Bone marrow aspirate smear
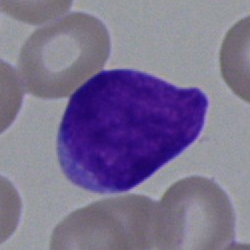
The cell shown is a blast.